40× oil immersion · bone marrow smear.
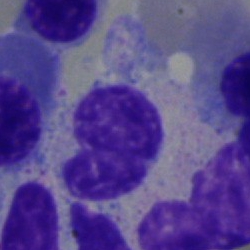 Specimen: bone marrow aspirate smear.
Cell: band-form neutrophil.
Lineage: myeloid.